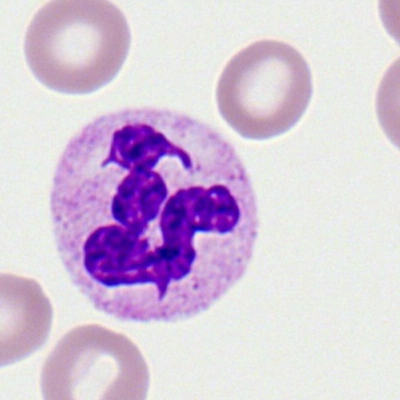

Polymorphonuclear neutrophil.